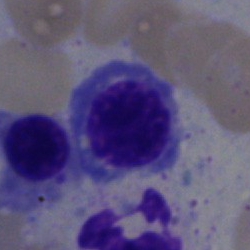
Specimen: bone marrow smear.
Cell type: nucleated red cell.
Lineage: erythroid.